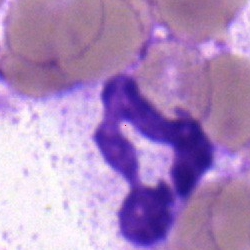

Cell — segmented neutrophil.